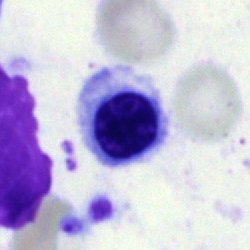The cell shown is a normoblast.